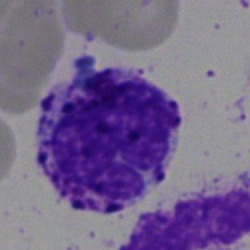Specimen: bone marrow aspirate smear.
Cell: basophilic granulocyte.